Cell of interest centered in the field; bone marrow aspirate smear; 250×250
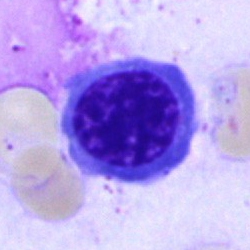 Q: Identify the cell.
A: This is a nucleated red blood cell.